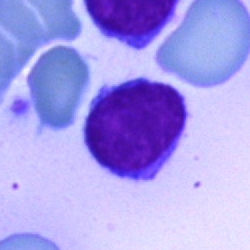Q: What cell is this?
A: This is a lymphocyte.